Bone marrow smear — 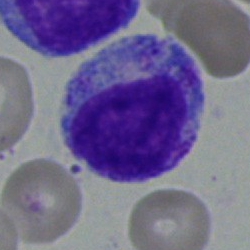

Myelocyte.